Bone marrow smear; MGG-stained; 250×250 px
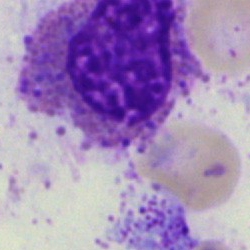Specimen: bone marrow smear.
Cell type: artifact.